Bone marrow smear — 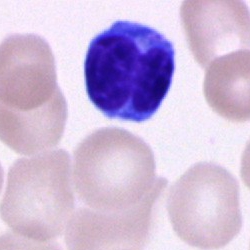 The cell shown is a lymphocyte.